40× objective, oil immersion. Bone marrow smear: 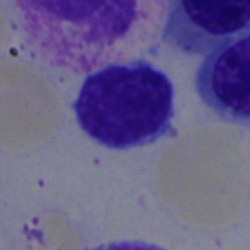Classification = lymphocyte.